Bone marrow aspirate smear; 250×250 — 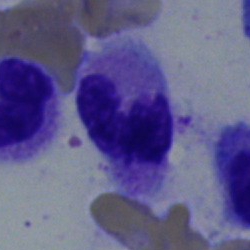
Cell type = stab cell.